250 by 250 pixels. Bone marrow smear:
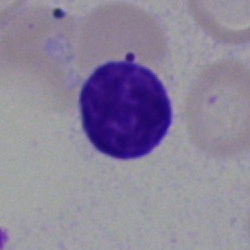
Q: What is the morphological classification of this cell?
A: Lymphocyte.